May-Grünwald-Giemsa stain. Cropped around one cell. Bone marrow smear — 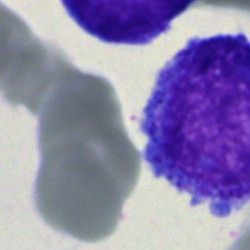
Q: What cell is this?
A: This is a blast.